Brightfield microscopy, 40× oil immersion. 250×250 px. Bone marrow aspirate smear
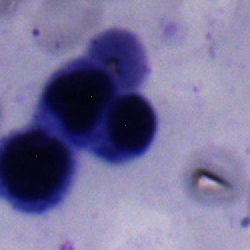
Morphology consistent with a nucleated red cell.